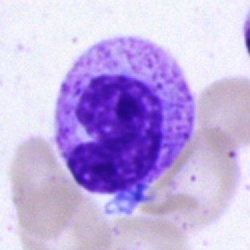 Q: Identify the cell.
A: Stab cell.